Bone marrow aspirate smear · 40× oil immersion:
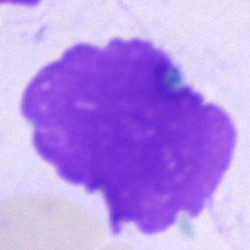

Morphology → artefact.